Bone marrow smear: 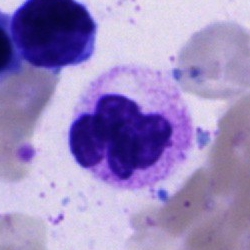
Morphological class = segmented neutrophil.